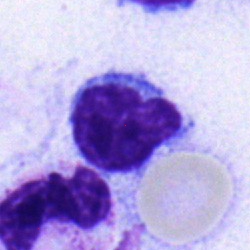Bone marrow smear showing a lymphocyte.